Bone marrow aspirate smear: 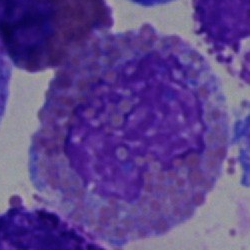

Specimen: bone marrow aspirate smear.
Classification: eosinophilic granulocyte.